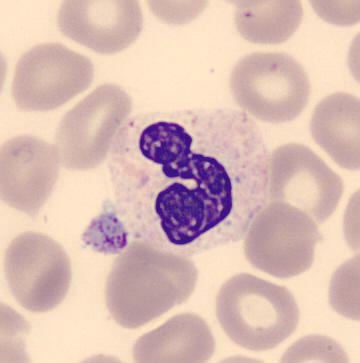Q: What is shown here?
A: This is a band neutrophil.
Image: Peripheral blood smear.